Pappenheim-stained. Bone marrow smear. Image size 250×250 — 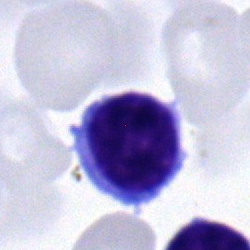
Classification: lymphocyte.